Bone marrow smear; MGG-stained — 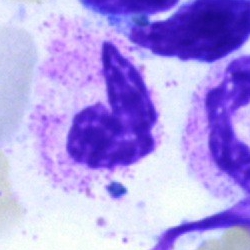Morphological class = segmented neutrophil.